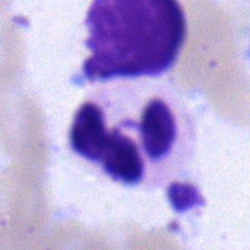Q: What is the morphological classification of this cell?
A: This is a polymorphonuclear neutrophil.